Bone marrow aspirate smear:
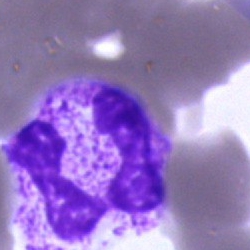
This is a segmented neutrophil.